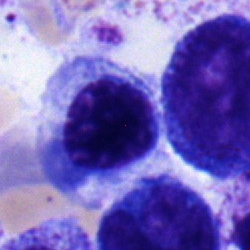
Q: What is shown here?
A: A normoblast.